Single-cell crop. Bone marrow aspirate smear. Pappenheim-stained — 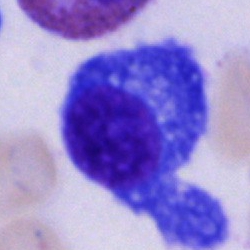 Cell at the center identified as a plasmacyte.